Bone marrow smear · 40× oil immersion.
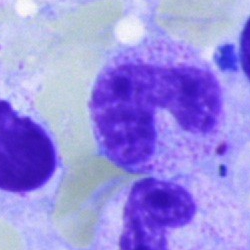Showing a neutrophil (band).